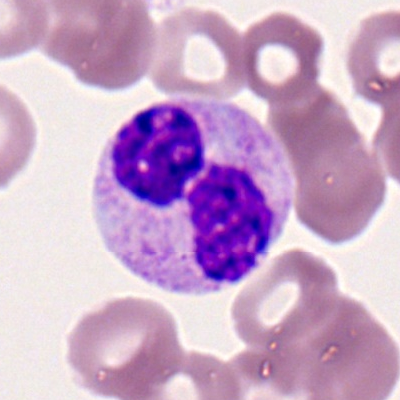 Impression → segmented neutrophil.